250×250 px · bone marrow aspirate smear:
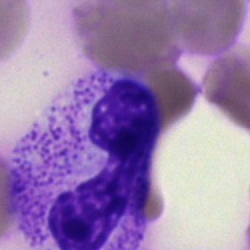

Q: What type of cell is this?
A: A stab cell.